Bone marrow smear · MGG-stained · cropped around one cell — 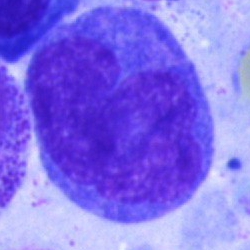Monocyte.